Bone marrow aspirate smear
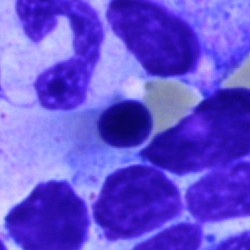Cell at the center identified as an erythroblast.